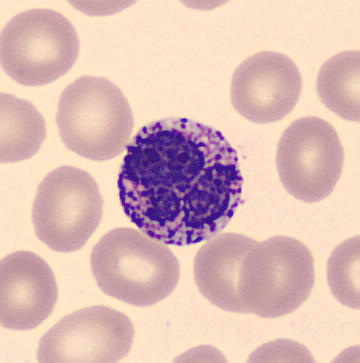

Q: What is shown here?
A: This is a basophil.